Bone marrow smear; 250×250.
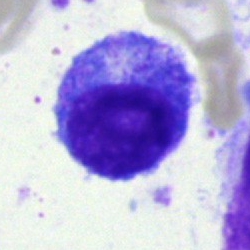Morphology → promyelocyte.